Bone marrow aspirate smear:
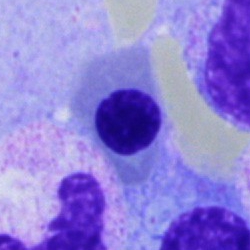

Morphology — nucleated red cell.